May-Grünwald-Giemsa stain · bone marrow aspirate smear: 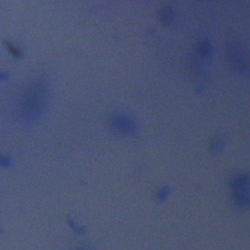 {"cell_type": "artefact"}